Bone marrow smear
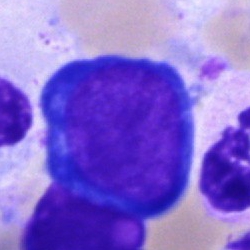Cell type = pronormoblast.